Bone marrow smear — 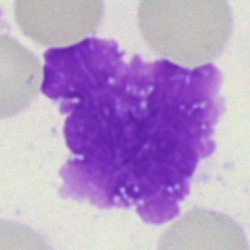Artefact.